Bone marrow aspirate smear: 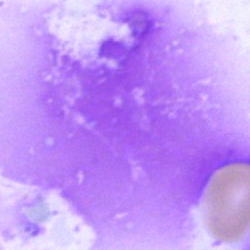{"cell_type": "artefact"}